Bone marrow aspirate smear
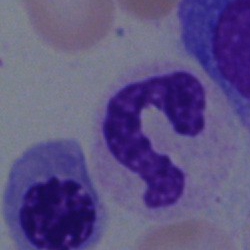Cell — polymorphonuclear neutrophil.